250 by 250 pixels · bone marrow smear: 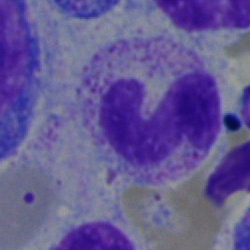
This is a metamyelocyte.